250×250. Bone marrow smear. Pappenheim-stained
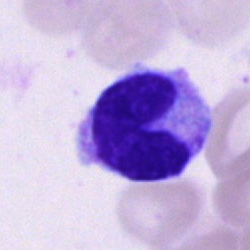Cell: unidentifiable cell.